Cropped around one cell · bone marrow smear · brightfield microscopy, 40× oil immersion
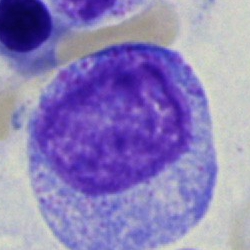

Morphology consistent with a progranulocyte.